Image size 250×250. Bone marrow aspirate smear. Pappenheim-stained — 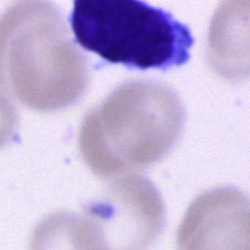The cell is lymphocyte.